Bone marrow aspirate smear. May-Grünwald-Giemsa stain: 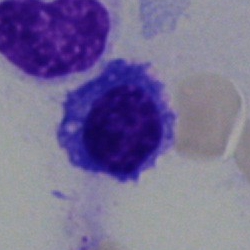Q: Which cell type is shown here?
A: Plasma cell.